Peripheral blood film
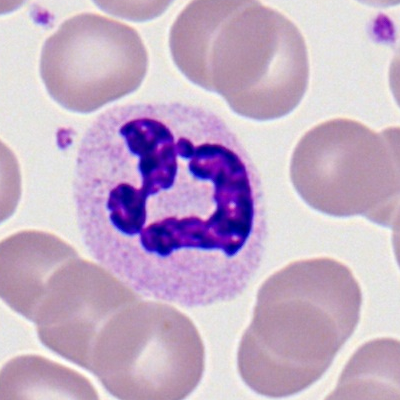

The cell shown is a polymorphonuclear neutrophil.